250×250 px · bone marrow smear: 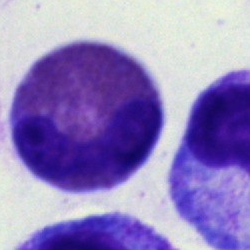Q: What is shown here?
A: An eosinophilic granulocyte.